Bone marrow smear
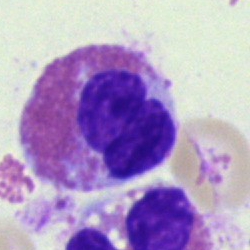 Cell at the center identified as an eosinophilic granulocyte.